Bone marrow smear.
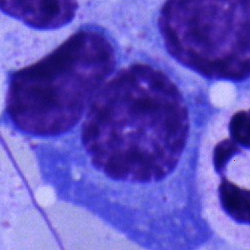

Showing a plasma cell.